Bone marrow smear.
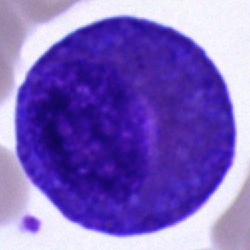 {"cell_type": "eosinophilic granulocyte"}